Bone marrow aspirate smear:
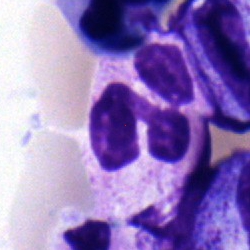

Q: Which cell type is shown here?
A: It is a band neutrophil.